Bone marrow smear. May-Grünwald-Giemsa/Pappenheim stain:
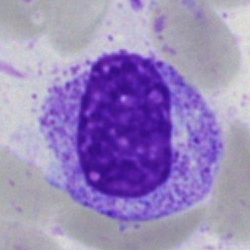Q: Which cell type is shown here?
A: Myelocyte.